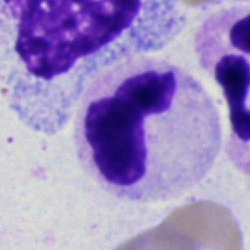
Morphology consistent with a polymorphonuclear neutrophil.